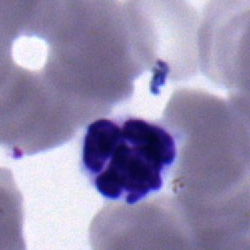 Cell type — polymorphonuclear neutrophil.